Bone marrow smear — 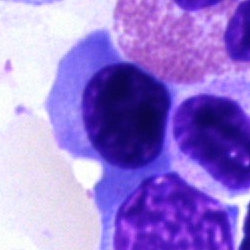 Impression — erythroblast.